Bone marrow smear — 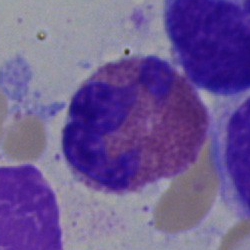
Eosinophilic granulocyte.